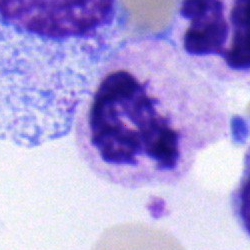Cell — segmented neutrophil.